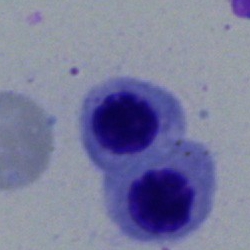 A nucleated red blood cell on a bone marrow smear.